Bone marrow aspirate smear: 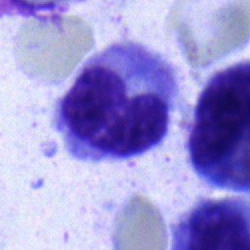

{"cell_type": "metamyelocyte", "lineage": "myeloid"}